Bone marrow aspirate smear — 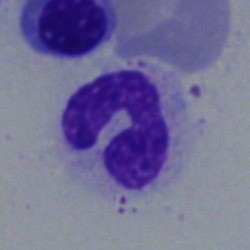 Specimen: bone marrow aspirate smear.
Morphological class: band neutrophil.
Lineage: myeloid.